Bone marrow aspirate smear — 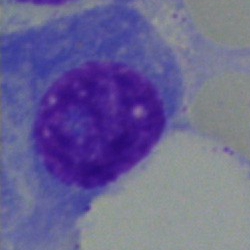
Classification = plasmacyte.